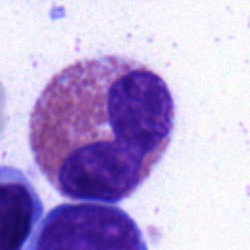

Bone marrow aspirate smear, cell at the center — eosinophil.